Bone marrow aspirate smear · 40× objective, oil immersion: 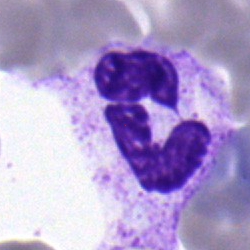
Cell = polymorphonuclear neutrophil.